Pappenheim-stained; bone marrow smear.
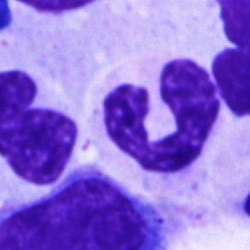

Cell = segmented neutrophil.